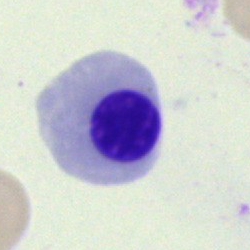

Morphology → normoblast.